Bone marrow aspirate smear; field centered on one cell
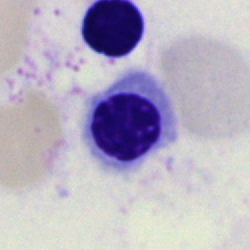

Morphological class = normoblast.